Bone marrow smear — 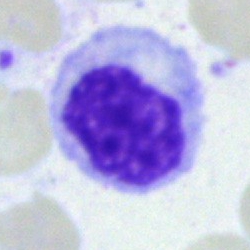
Specimen: bone marrow aspirate smear.
Classification: myelocyte.
Lineage: myeloid.